Bone marrow aspirate smear: 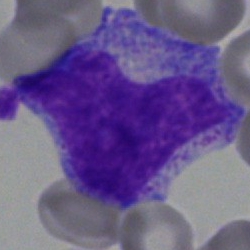 The cell shown is a myelocyte.